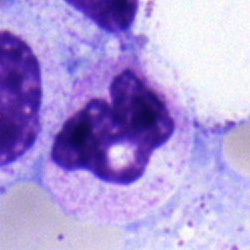

{"cell_type": "polymorphonuclear neutrophil", "lineage": "myeloid"}